Peripheral blood film; Romanowsky stain; 400×400 px:
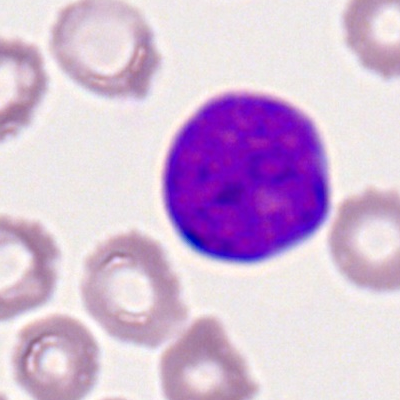
Q: What type of cell is this?
A: It is a myeloblast.